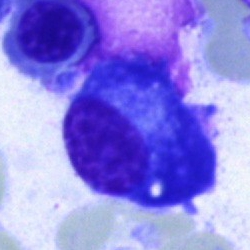Specimen: bone marrow aspirate smear.
Cell: plasmacyte.
Lineage: lymphoid.